Bone marrow aspirate smear — 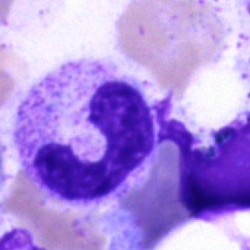
The cell shown is a neutrophil (band).